Bone marrow aspirate smear:
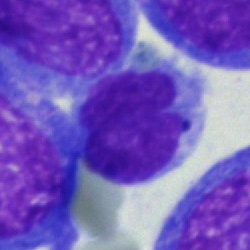

The cell shown is a monocyte.